Peripheral blood smear
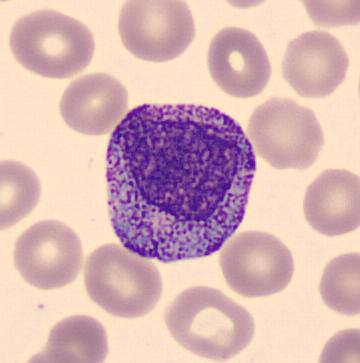Progranulocyte.